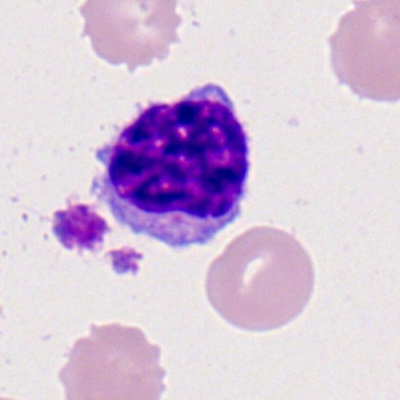 Single-cell crop from a peripheral blood smear: lymphocyte.